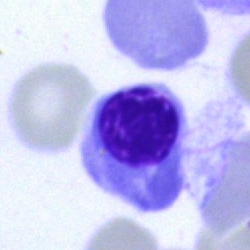
Specimen: bone marrow smear.
Cell type: erythroblast.
Lineage: erythroid.